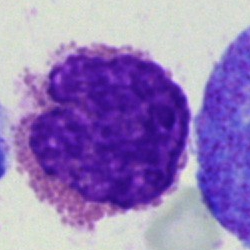

Eosinophil.